Peripheral blood film:
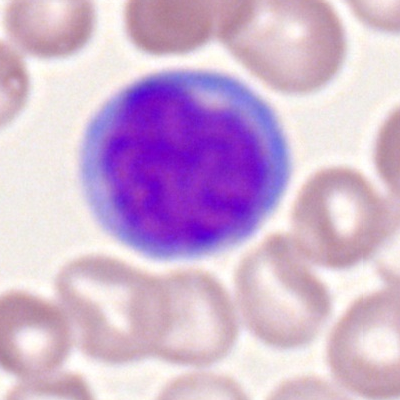 This is a monocyte.